Brightfield, 100× oil-immersion objective; Romanowsky-stained; peripheral blood film:
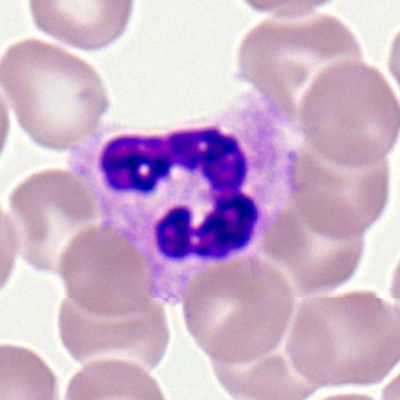
{"cell_type": "neutrophil (segmented)", "lineage": "myeloid"}